Cropped around one cell. Peripheral blood film. Brightfield, 100× oil-immersion objective: 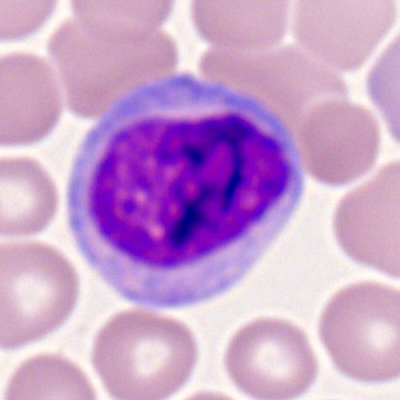
A monocyte.